Bone marrow smear — 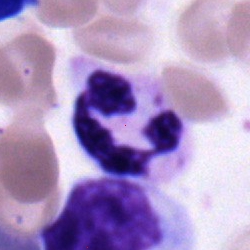

Impression → segmented neutrophil.